Bone marrow smear:
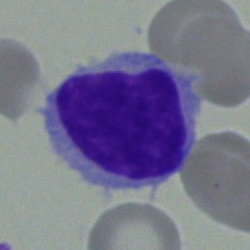

Q: What type of cell is this?
A: This is a lymphocyte.